Bone marrow aspirate smear — 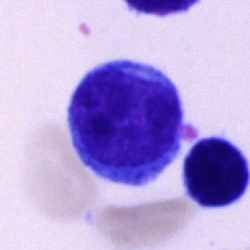

Cell type: lymphocyte.